Bone marrow smear
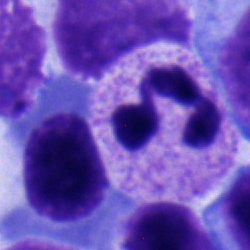Neutrophil (segmented).